Peripheral blood smear
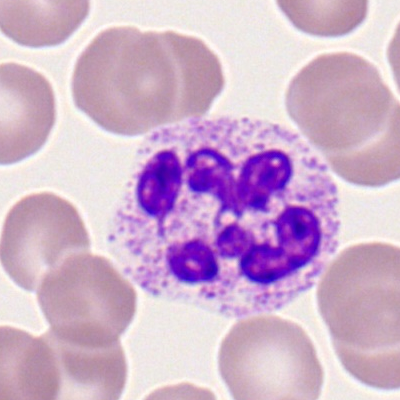 This is a polymorphonuclear neutrophil.